Bone marrow aspirate smear — 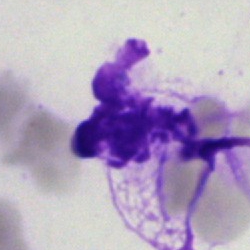
Cell type = artifact.